Bone marrow smear: 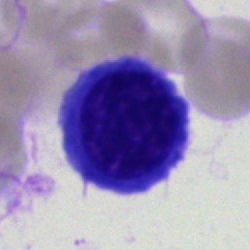
The cell is normoblast.